Bone marrow aspirate smear — 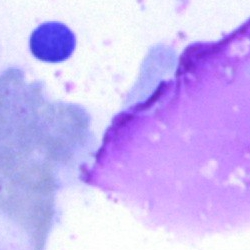
Classification: artefact.